Bone marrow aspirate smear — 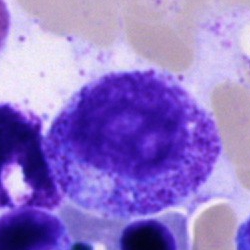Progranulocyte.